Bone marrow smear:
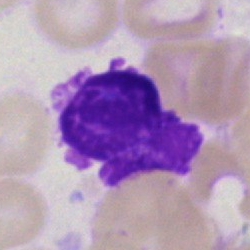

Cell type = artifact.